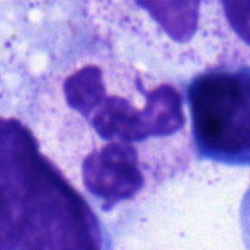
The cell is polymorphonuclear neutrophil.